MGG-stained; single-cell crop; bone marrow smear:
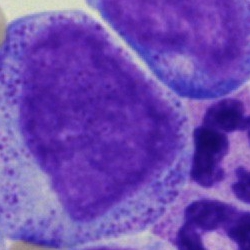 Q: What type of cell is this?
A: A progranulocyte.